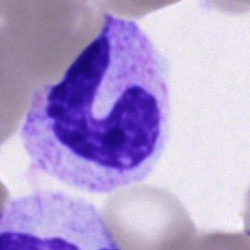Q: Which cell type is shown here?
A: It is a stab cell.